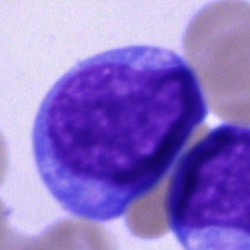Morphology — blast.